Bone marrow aspirate smear
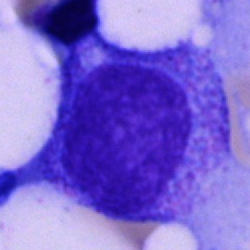

A progranulocyte.